40× oil immersion. Bone marrow aspirate smear
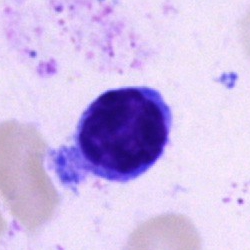 The cell is lymphocyte.